Bone marrow smear. 250 by 250 pixels: 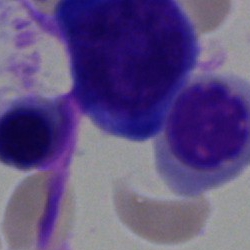
Cell = nucleated red blood cell.